MGG-stained. Bone marrow smear. 250 by 250 pixels — 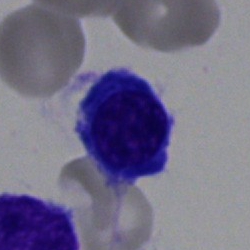 Q: What is the morphological classification of this cell?
A: It is a lymphocyte.